Bone marrow smear:
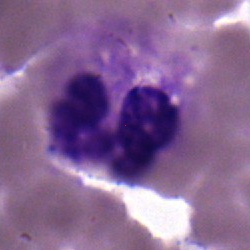
Cell at the center identified as a neutrophil (segmented).